Peripheral blood film
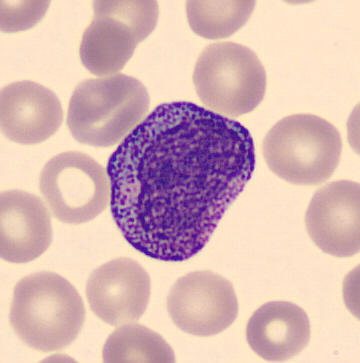
Morphology consistent with a progranulocyte.